40× oil immersion · bone marrow aspirate smear · image size 250×250.
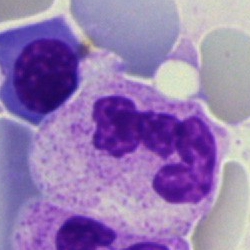

Q: Which cell type is shown here?
A: This is a polymorphonuclear neutrophil.